Peripheral blood smear; Romanowsky stain.
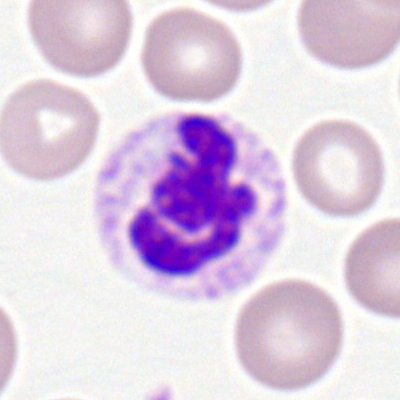This is a neutrophil (segmented).